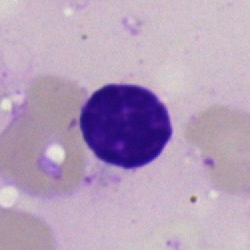
Cell = artefact.